May-Grünwald-Giemsa/Pappenheim stain. Bone marrow aspirate smear: 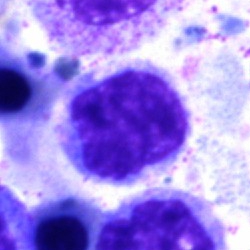
Lymphocyte.